Peripheral blood smear — 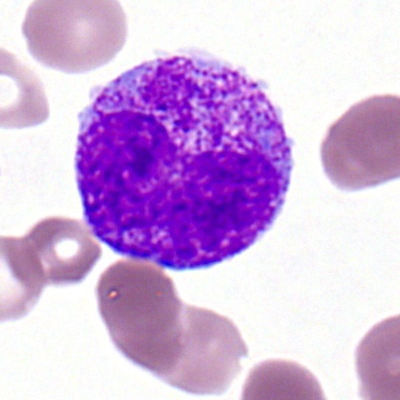
Cell at the center identified as a metamyelocyte.